Bone marrow smear; brightfield, 40× oil-immersion objective; May-Grünwald-Giemsa stain
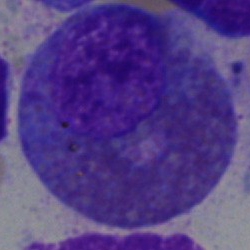

Q: What is the morphological classification of this cell?
A: It is an eosinophil.